Bone marrow smear: 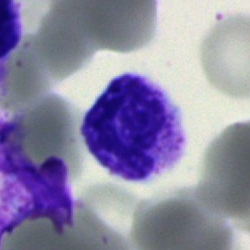

Cell type — segmented neutrophil.